40× oil immersion. Bone marrow aspirate smear
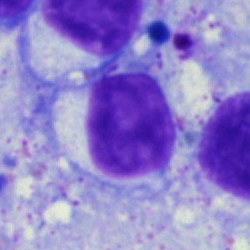Q: What is shown here?
A: Artefact.